Bone marrow smear
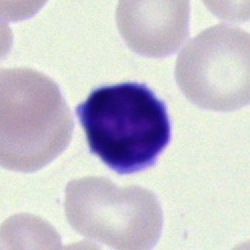

Cell — lymphocyte.